Peripheral blood smear
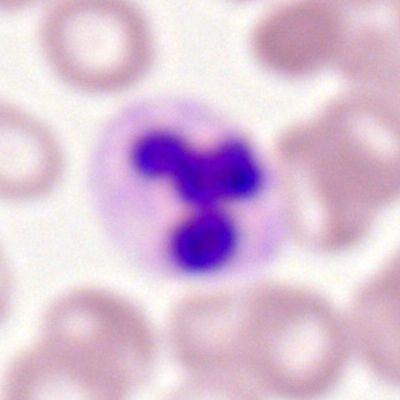

The cell shown is a segmented neutrophil.